Bone marrow aspirate smear: 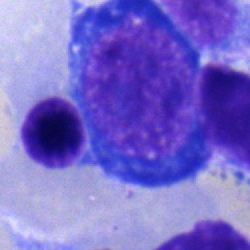 {"cell_type": "proerythroblast"}